Image size 250×250; bone marrow smear; MGG-stained.
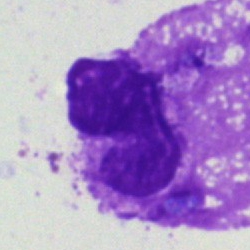

The cell type is artefact.